Bone marrow aspirate smear. Field centered on one cell.
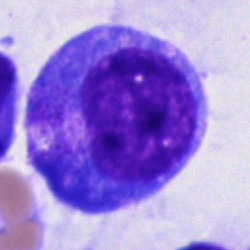Promyelocyte.